Bone marrow smear; 250×250 px; cropped around one cell: 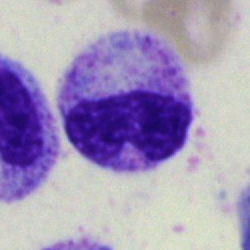Q: What is the morphological classification of this cell?
A: A stab cell.